Bone marrow aspirate smear.
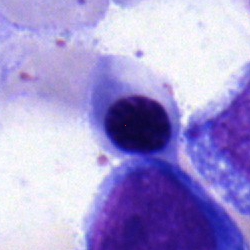 Nucleated red blood cell.